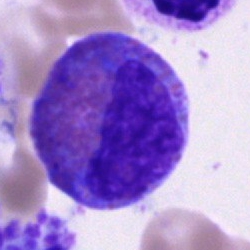
An eosinophil on a bone marrow smear.